Bone marrow aspirate smear; 250×250 px
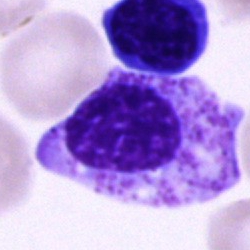 Impression — myelocyte.